Single-cell crop · 400 by 400 pixels · peripheral blood film:
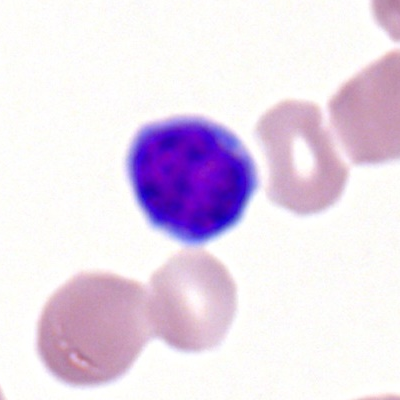 Morphology → lymphocyte.